Bone marrow aspirate smear — 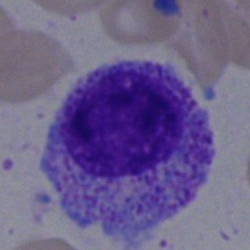

This is a myelocyte.